Bone marrow aspirate smear.
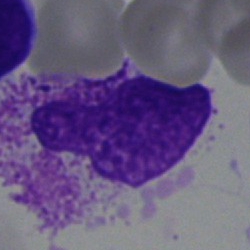The cell shown is an artifact.